May-Grünwald-Giemsa stain; bone marrow smear
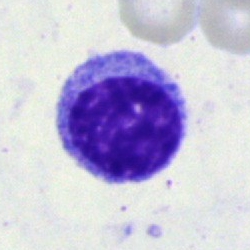

Showing a myelocyte.